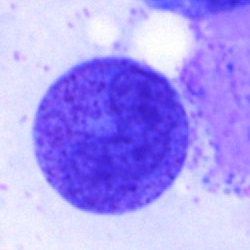

Showing a metamyelocyte.